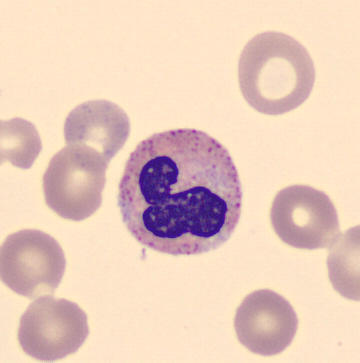Morphological class: stab cell. Preparation: Peripheral blood film.